Bone marrow aspirate smear.
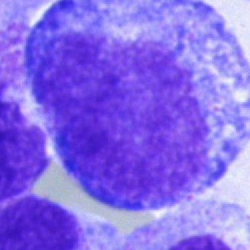

Cell type — progranulocyte.